Brightfield, 40× oil-immersion objective · bone marrow smear — 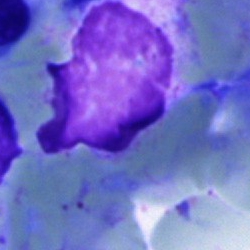
Q: What is shown here?
A: Artefact.